Bone marrow aspirate smear.
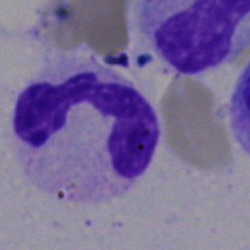

Morphology consistent with a neutrophil (segmented).